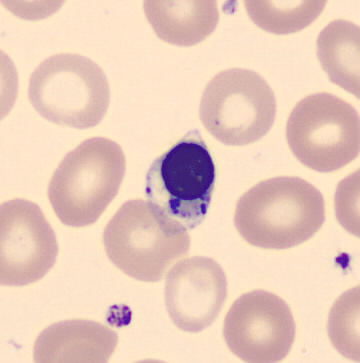 Impression → erythroblast. Preparation: MGG stain · peripheral blood smear.